Bone marrow aspirate smear. 40× objective, oil immersion:
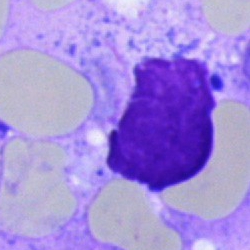 The cell shown is an artifact.